Cropped around one cell; 250×250 px; bone marrow smear
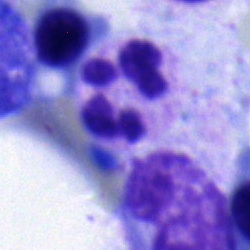 Impression → neutrophil (segmented).